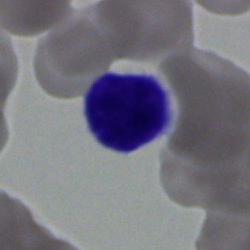 Showing a lymphocyte.